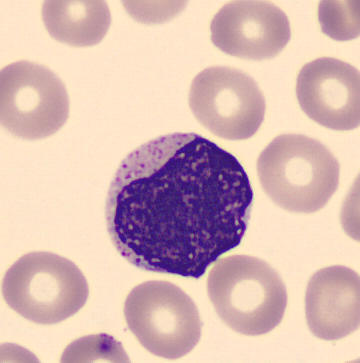 This is a myelocyte.
Peripheral blood smear.